40× objective, oil immersion · bone marrow aspirate smear — 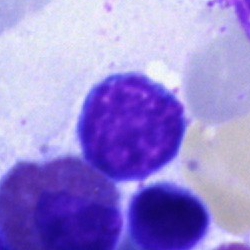Morphology consistent with a lymphocyte.